Single-cell crop; bone marrow smear; 250 by 250 pixels:
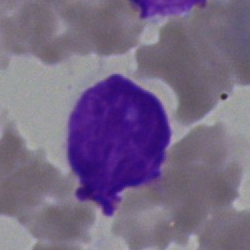

Specimen: bone marrow aspirate smear.
Classification: lymphocyte.